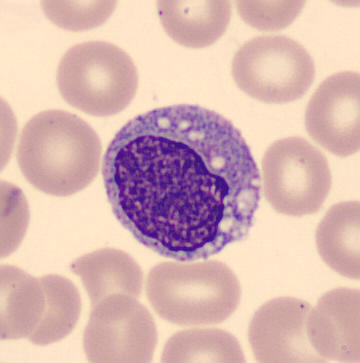

Morphology consistent with a monocyte.

Acquisition: Peripheral blood film; CellaVision DM96.